Peripheral blood smear. Single-cell crop: 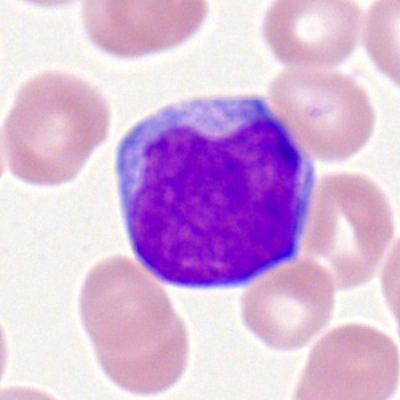
The cell shown is a myeloblast.